Peripheral blood smear. Image size 360×363 — 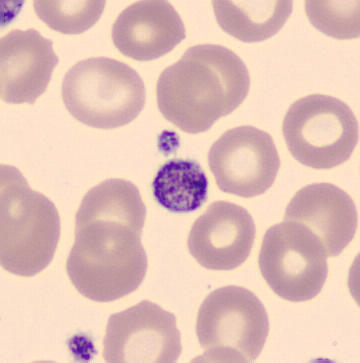
Platelet.